Bone marrow aspirate smear:
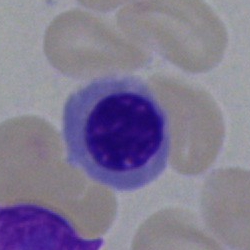

Q: What cell is this?
A: This is a normoblast.